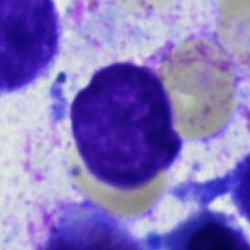 Specimen: bone marrow aspirate smear.
Classification: artefact.